May-Grünwald-Giemsa/Pappenheim stain · field centered on one cell · bone marrow aspirate smear:
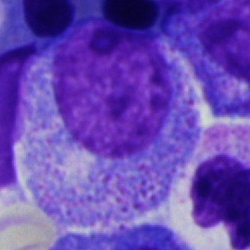 The cell shown is a progranulocyte.